Bone marrow smear:
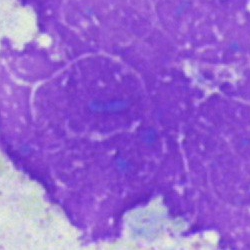
Morphology — artefact.